Bone marrow smear: 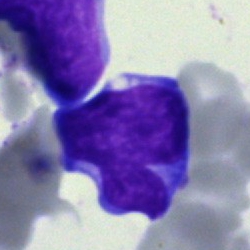This is a blast.